Bone marrow smear · 40× oil immersion · Pappenheim-stained
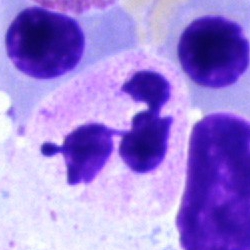

Specimen: bone marrow smear.
Cell type: neutrophil (segmented).